Cropped around one cell. Bone marrow aspirate smear:
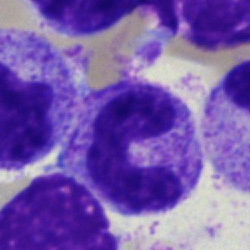 Q: Identify the cell.
A: It is a band neutrophil.